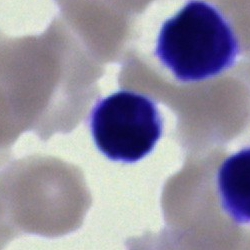 A lymphocyte on a bone marrow smear.